Bone marrow smear
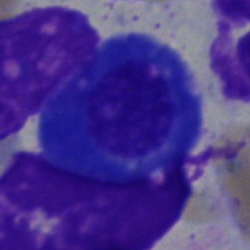Morphology consistent with a plasmacyte.